Bone marrow aspirate smear. 250×250 px. 40× objective, oil immersion — 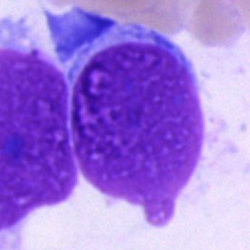
Impression → artifact.